Bone marrow aspirate smear
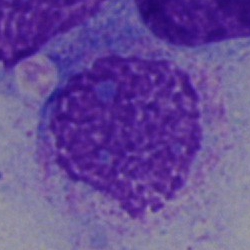Artefact.